40× objective, oil immersion. Cropped around one cell. Bone marrow aspirate smear — 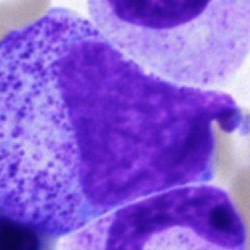 The cell shown is a promyelocyte.